Bone marrow aspirate smear.
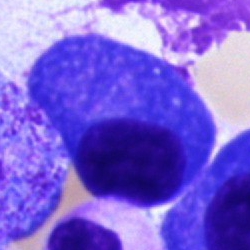

Plasmacyte.